Image size 360×363 · peripheral blood film — 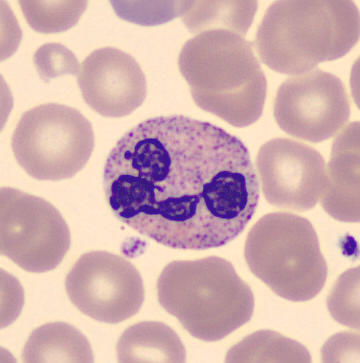

The cell type is neutrophil (segmented).